Image size 250×250; bone marrow smear
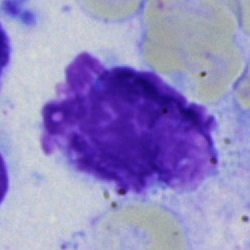 The cell type is artefact.